Brightfield microscopy, 40× oil immersion · single-cell crop · bone marrow smear.
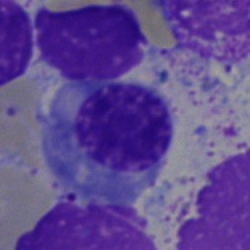

Specimen: bone marrow smear.
Morphological class: normoblast.